Peripheral blood smear · brightfield, 100× oil-immersion objective:
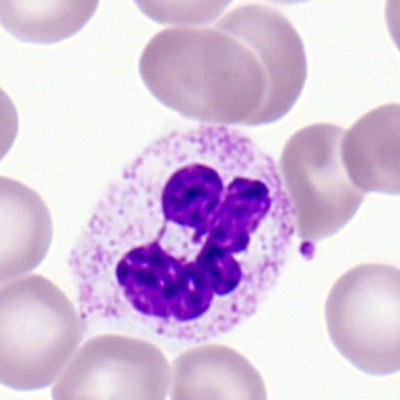
Classification: segmented neutrophil.